Bone marrow aspirate smear.
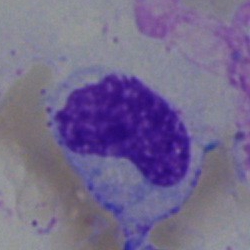 Cell type — band-form neutrophil.